Cell of interest centered in the field; bone marrow smear; 250×250 px.
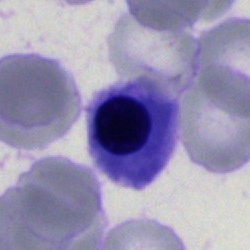
The morphological class is nucleated red blood cell.